May-Grünwald-Giemsa/Pappenheim stain; bone marrow smear: 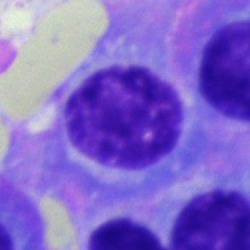Showing a plasma cell.